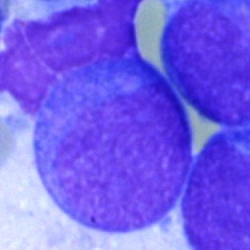 Impression → blast cell.